Bone marrow smear
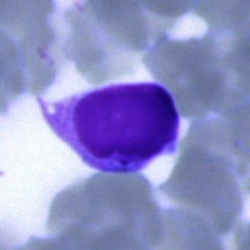
Morphology consistent with a lymphocyte.